40× objective, oil immersion · bone marrow smear · Pappenheim-stained — 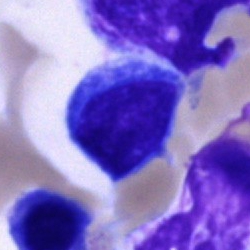
{"cell_type": "unidentifiable cell"}